May-Grünwald-Giemsa-stained. Peripheral blood film.
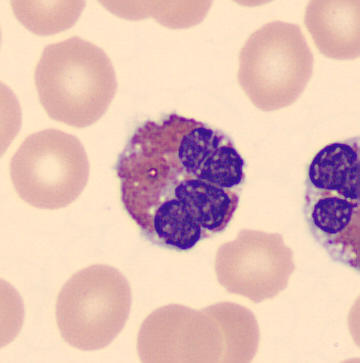 Morphology → eosinophilic granulocyte.